Bone marrow aspirate smear: 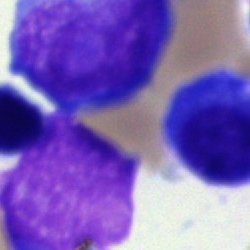

The classification is unidentifiable cell.